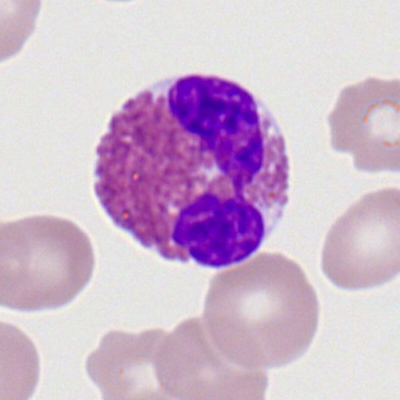

Q: What cell is this?
A: An eosinophil.